Bone marrow aspirate smear; cropped around one cell
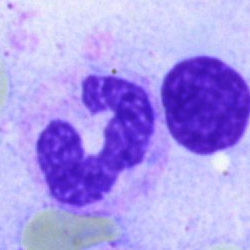 Classification = polymorphonuclear neutrophil.